Bone marrow aspirate smear — 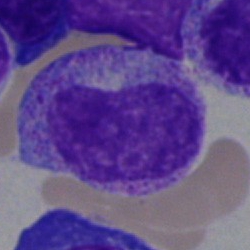 Q: Identify the cell.
A: Metamyelocyte.